Cropped around one cell. Bone marrow smear: 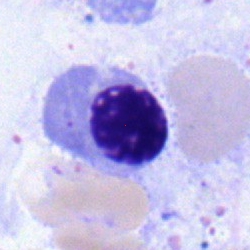
Morphological class — normoblast.